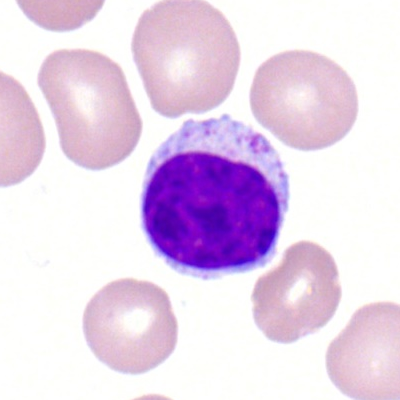Morphology consistent with a lymphocyte.